400×400 px · M8 digital microscope (Precipoint), 100× oil immersion · peripheral blood film — 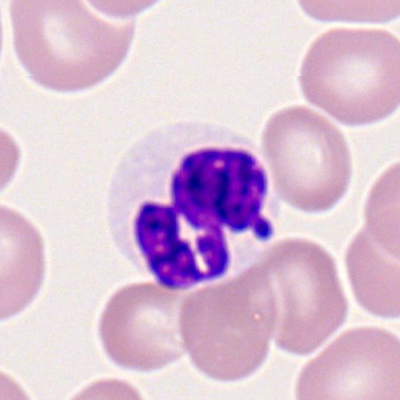
The cell type is neutrophil (segmented).